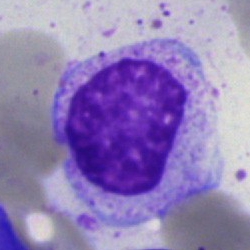
The cell is myelocyte.